Bone marrow smear: 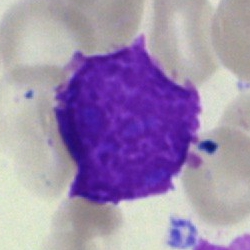Morphological class = artefact.